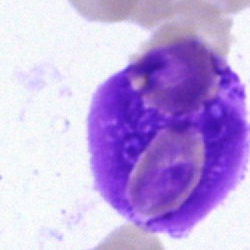 An artefact.